Cropped around one cell · bone marrow aspirate smear · MGG-stained
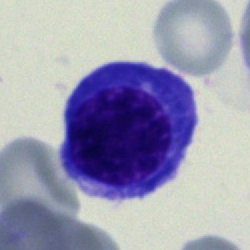
This is a nucleated red cell.